Bone marrow smear; cell of interest centered in the field.
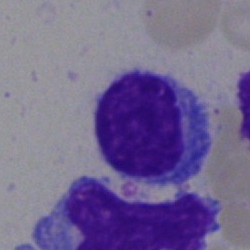
Q: Identify the cell.
A: This is a lymphocyte.